Bone marrow smear; May-Grünwald-Giemsa stain; 40× objective, oil immersion: 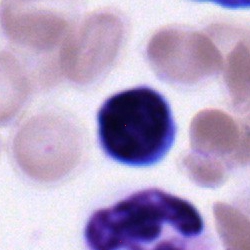
This is a lymphocyte.